Bone marrow smear.
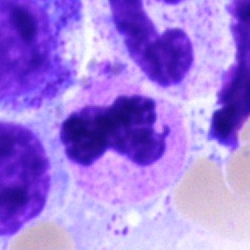
This is a segmented neutrophil.